Bone marrow smear
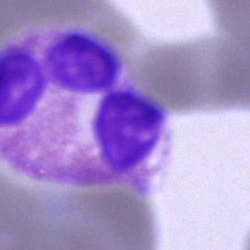
The morphological class is eosinophil.